Bone marrow smear.
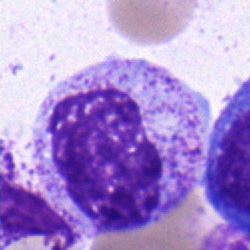Cell type — metamyelocyte.